MGG-stained; bone marrow aspirate smear; 40× objective, oil immersion
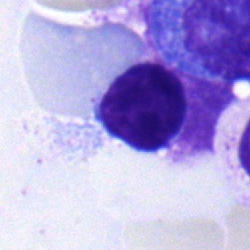
Normoblast.